Bone marrow aspirate smear: 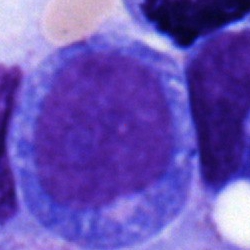 This is a progranulocyte.